Bone marrow smear.
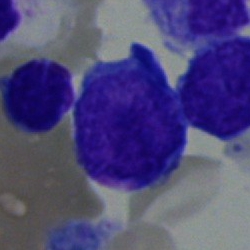Morphological class = blast.